Cell of interest centered in the field. Bone marrow aspirate smear.
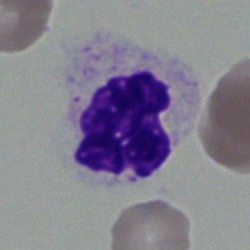 Specimen: bone marrow aspirate smear.
Cell type: polymorphonuclear neutrophil.